Bone marrow smear; single-cell crop.
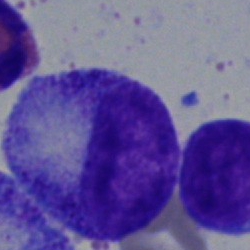Morphology consistent with a myelocyte.